Field centered on one cell · bone marrow aspirate smear:
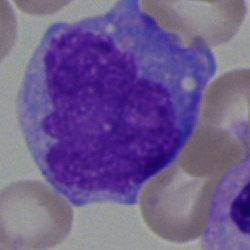Q: Which cell type is shown here?
A: This is a monocyte.